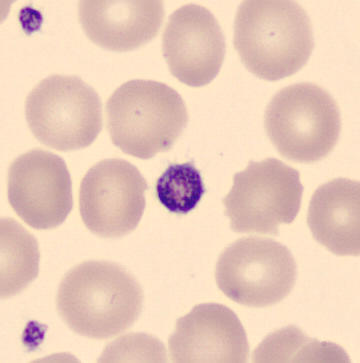The morphological class is platelet.